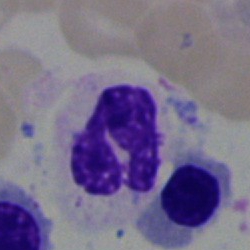

Morphology — neutrophil (segmented).